Bone marrow smear
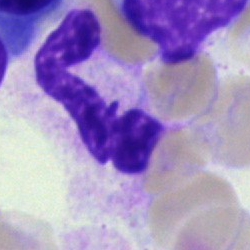 Showing a polymorphonuclear neutrophil.